Bone marrow aspirate smear — 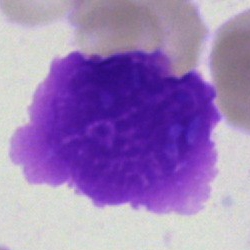
Q: What is shown here?
A: An artefact.